Peripheral blood smear:
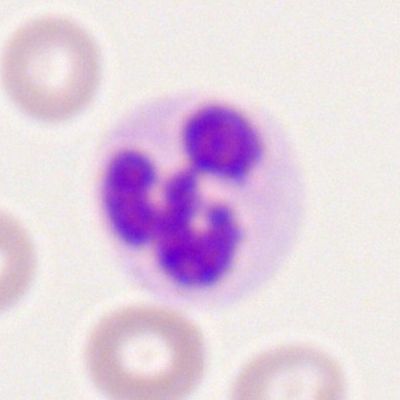 Specimen: peripheral blood film.
Cell type: segmented neutrophil.
Lineage: myeloid.